Bone marrow smear: 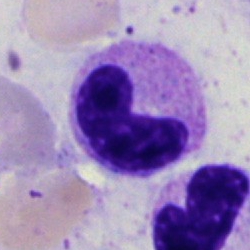
{"cell_type": "band-form neutrophil"}